Pappenheim-stained. Bone marrow aspirate smear.
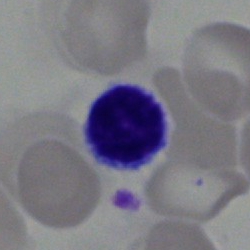A lymphocyte.